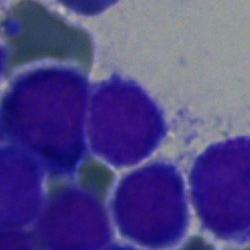

{"cell_type": "lymphocyte"}